Bone marrow smear: 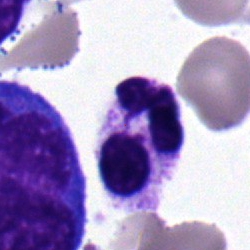 Morphological class: neutrophil (segmented).